Bone marrow smear · image size 250×250
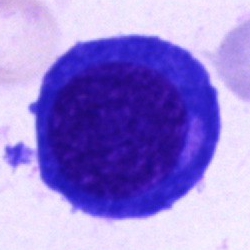 Q: What cell is this?
A: This is an erythroblast.